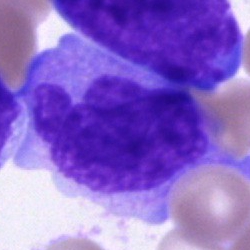

{"cell_type": "blast cell"}